Bone marrow smear: 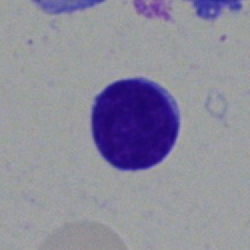
The cell shown is a lymphocyte.